Bone marrow smear — 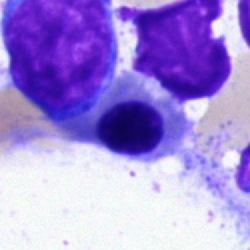

Classification = nucleated red blood cell.